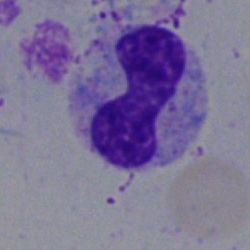

Specimen: bone marrow smear.
Morphological class: polymorphonuclear neutrophil.